Bone marrow smear; brightfield microscopy, 40× oil immersion: 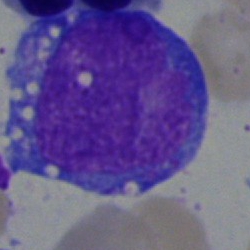 Q: What type of cell is this?
A: Blast.